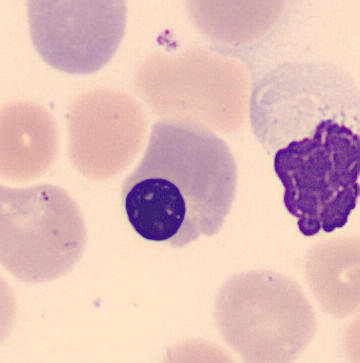Morphological class = nucleated red blood cell.